May-Grünwald-Giemsa stain. Bone marrow smear — 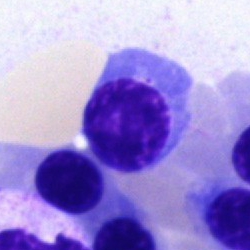Morphological class = normoblast.